Bone marrow aspirate smear · 250×250 px
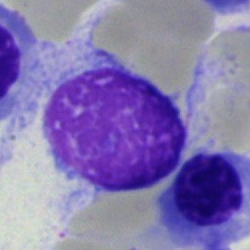
Specimen: bone marrow smear.
Morphological class: artifact.